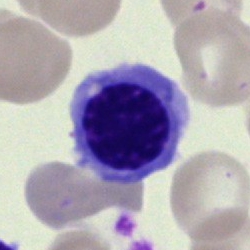This is an erythroblast.